Bone marrow smear.
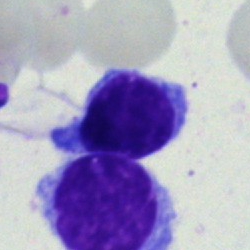

The cell shown is a lymphocyte.